Bone marrow aspirate smear.
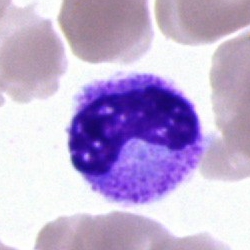
Q: What is the morphological classification of this cell?
A: A band neutrophil.